Peripheral blood film. Cell of interest centered in the field. Romanowsky-stained:
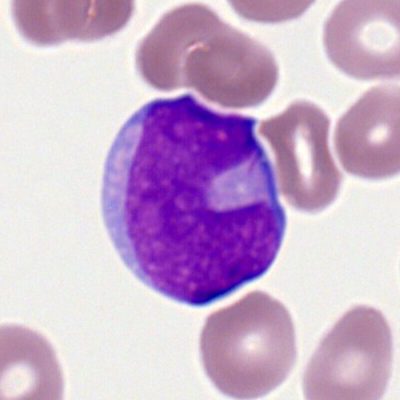
Q: Identify the cell.
A: A myeloid blast.